Bone marrow aspirate smear. 250×250 px. 40× objective, oil immersion
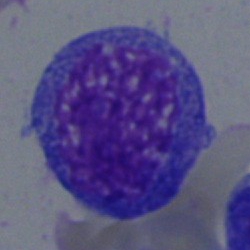
{"cell_type": "blast cell"}